Bone marrow aspirate smear:
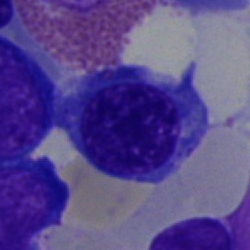The morphological class is normoblast.